Bone marrow aspirate smear · cropped around one cell
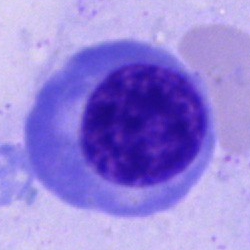

Q: What is shown here?
A: Normoblast.